40× oil immersion. Bone marrow aspirate smear.
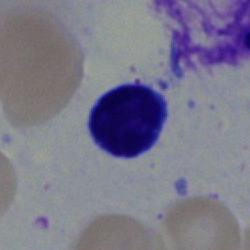
Morphology — lymphocyte.